Bone marrow smear:
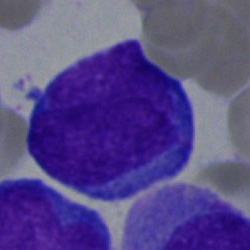{"cell_type": "blast"}